Bone marrow smear.
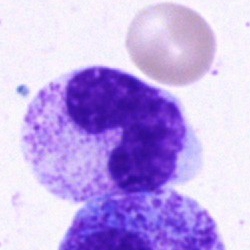
The cell shown is a neutrophil (band).